Bone marrow smear:
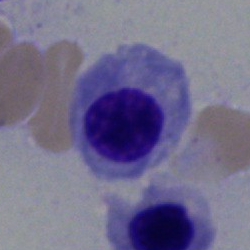

Q: Identify the cell.
A: Nucleated red cell.